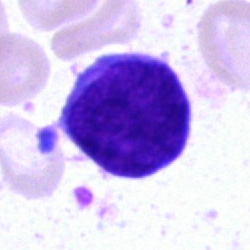
Bone marrow smear showing a blast.